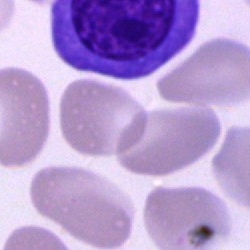 Impression → nucleated red blood cell.